Peripheral blood film. Romanowsky-stained.
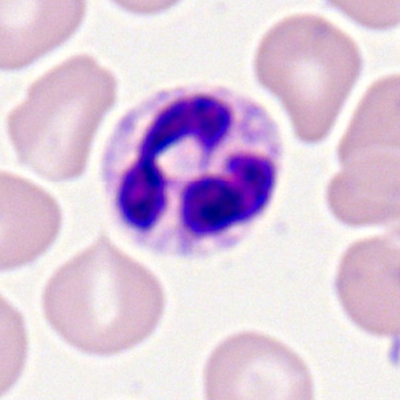

Specimen: peripheral blood film.
Cell type: segmented neutrophil.